Bone marrow aspirate smear:
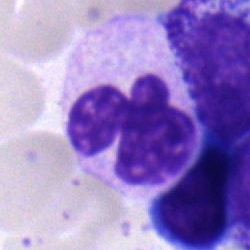
Morphology consistent with a neutrophil (segmented).